Bone marrow smear. Pappenheim-stained — 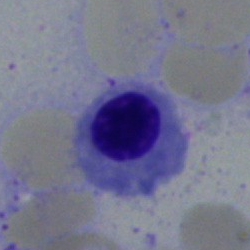 Morphology consistent with a nucleated red blood cell.